Brightfield microscopy, 40× oil immersion · MGG-stained · bone marrow smear:
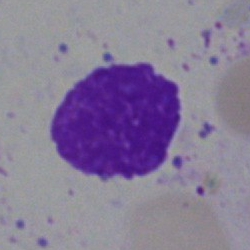Specimen: bone marrow smear.
Classification: artefact.